Cell of interest centered in the field. May-Grünwald-Giemsa stain. Bone marrow aspirate smear: 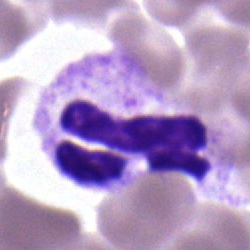 Specimen: bone marrow aspirate smear.
Morphological class: polymorphonuclear neutrophil.
Lineage: myeloid.